Bone marrow smear: 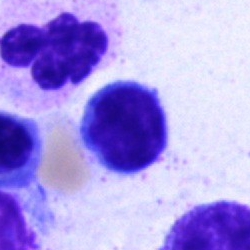Cell at the center identified as a lymphocyte.